Peripheral blood film · 100× objective, oil immersion — 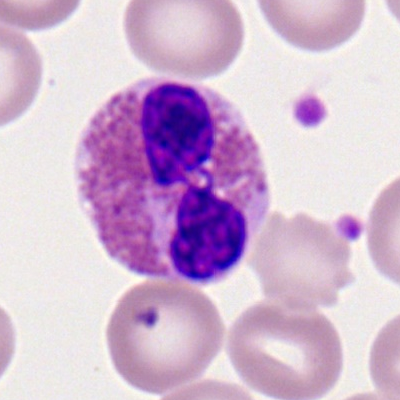 Specimen: peripheral blood smear.
Cell type: eosinophil.